Bone marrow smear:
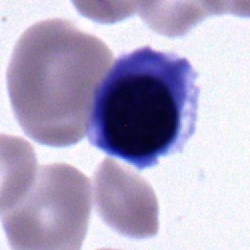 Classification = nucleated red blood cell.